Bone marrow smear · 250 by 250 pixels · Pappenheim-stained — 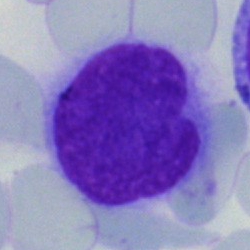 Morphological class = blast.